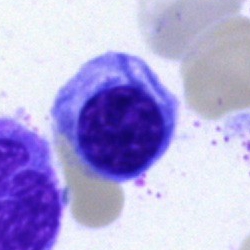

Classification: nucleated red blood cell.